Bone marrow smear; 40× objective, oil immersion:
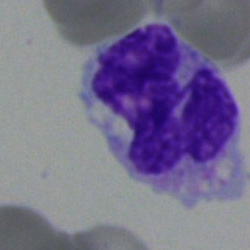
Specimen: bone marrow smear.
Cell: monocyte.
Lineage: myeloid.